Bone marrow smear:
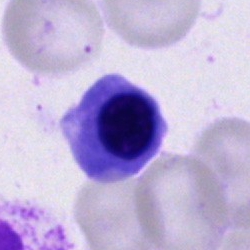

The cell shown is a normoblast.